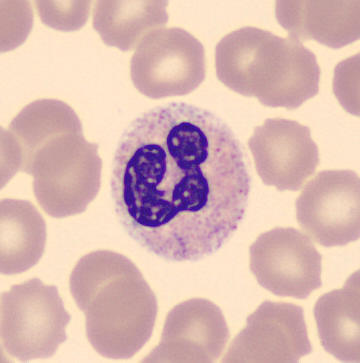
Q: Which cell type is shown here?
A: It is a segmented neutrophil.